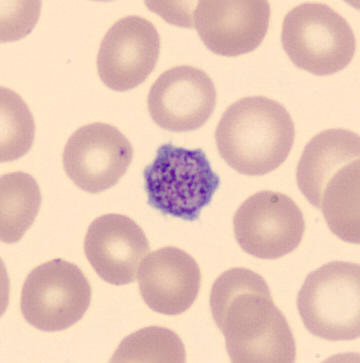Acquisition: Automated cell imaging (CellaVision DM96). Peripheral blood film.
Identified as a thrombocyte.